Bone marrow aspirate smear · 250×250 · 40× oil immersion: 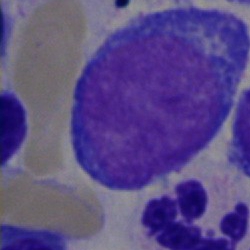
This is a pronormoblast.